Bone marrow aspirate smear — 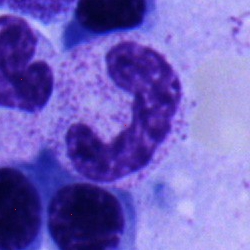

Classification — neutrophil (band).